Cropped around one cell. 100× oil immersion. Peripheral blood film:
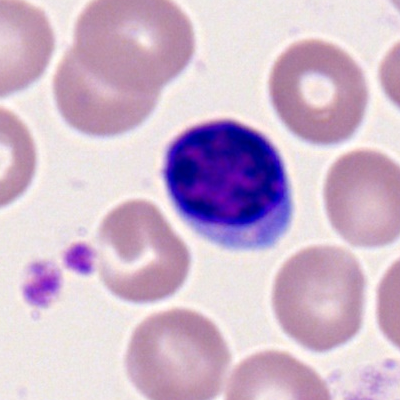 Impression → lymphocyte.